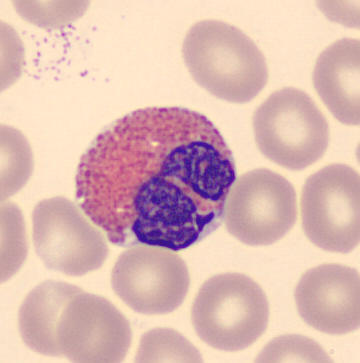Single-cell crop from a peripheral blood smear: eosinophil.